Bone marrow aspirate smear · cell of interest centered in the field: 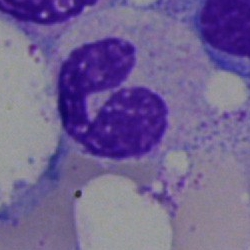
The cell shown is a segmented neutrophil.